Bone marrow aspirate smear.
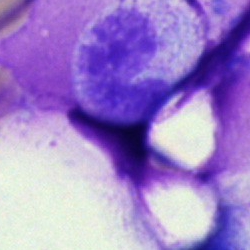Q: Which cell type is shown here?
A: A band neutrophil.